Bone marrow smear · May-Grünwald-Giemsa/Pappenheim stain — 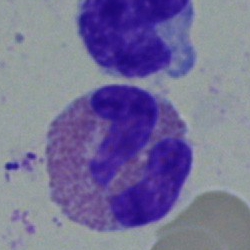

Specimen: bone marrow aspirate smear.
Cell: eosinophil.